Bone marrow smear.
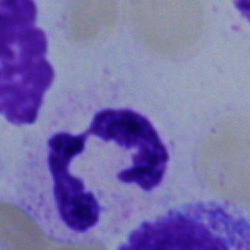

The cell shown is a segmented neutrophil.